Bone marrow aspirate smear. Cropped around one cell. 40× objective, oil immersion: 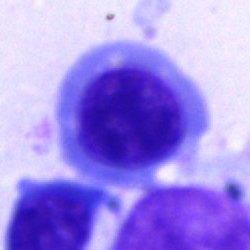

The cell shown is a normoblast.